Bone marrow aspirate smear; Pappenheim-stained.
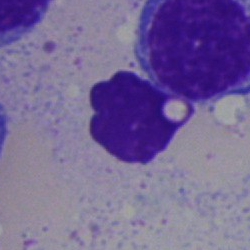 Morphology consistent with an artifact.